Bone marrow aspirate smear: 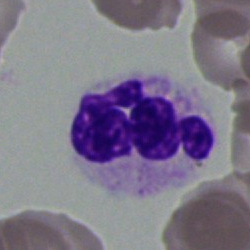Q: What is the morphological classification of this cell?
A: This is a polymorphonuclear neutrophil.